Bone marrow aspirate smear
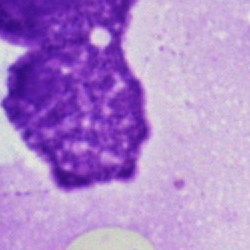 Impression → artifact.